250×250 px. Bone marrow smear. 40× objective, oil immersion
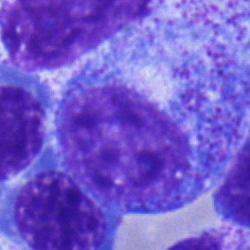
Cell at the center identified as a progranulocyte.